Bone marrow smear. MGG-stained:
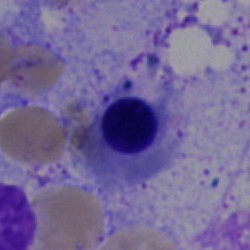

{"cell_type": "nucleated red blood cell", "lineage": "erythroid"}